Bone marrow smear:
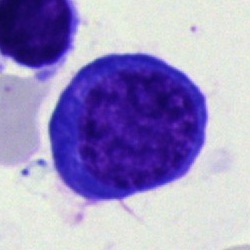 Q: What cell is this?
A: Normoblast.